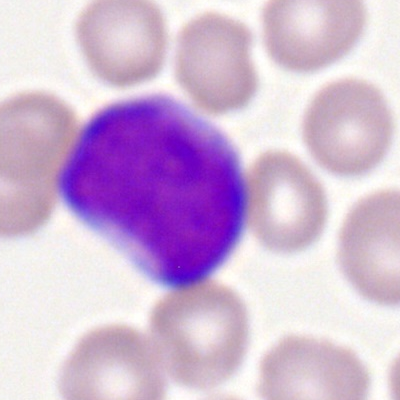

{"cell_type": "myeloid blast", "lineage": "myeloid"}